May-Grünwald-Giemsa stain. Single-cell crop. Bone marrow smear — 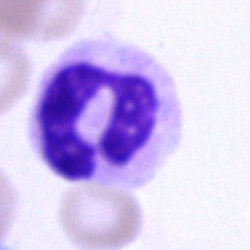
A neutrophil (segmented).